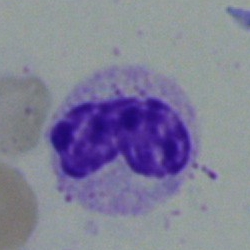 Q: Identify the cell.
A: This is a stab cell.